Bone marrow smear · May-Grünwald-Giemsa stain · cell of interest centered in the field
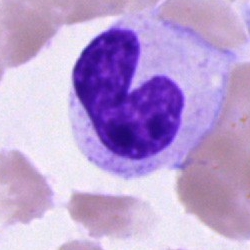
A band-form neutrophil.